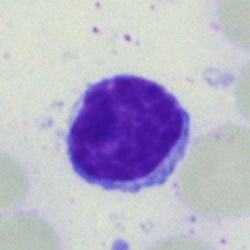 Q: Identify the cell.
A: A lymphocyte.